Bone marrow aspirate smear: 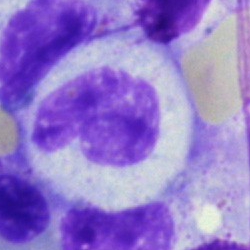{"cell_type": "neutrophil (band)", "lineage": "myeloid"}